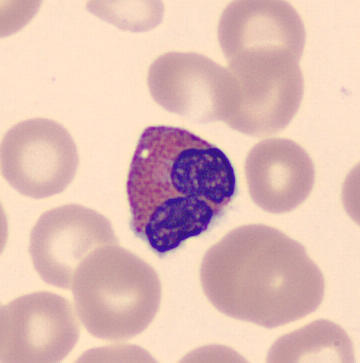 Q: Identify the cell.
A: This is an eosinophilic granulocyte.